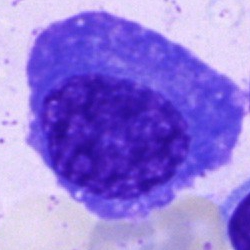 The classification is plasmacyte.